250×250; bone marrow smear:
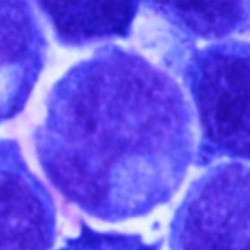Blast.